Bone marrow aspirate smear.
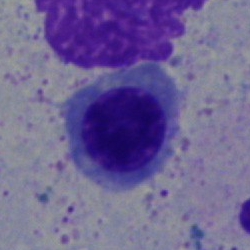 Q: Which cell type is shown here?
A: A nucleated red blood cell.